250×250 px; bone marrow smear.
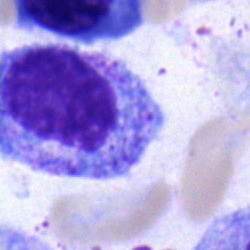
Myelocyte.